Bone marrow aspirate smear — 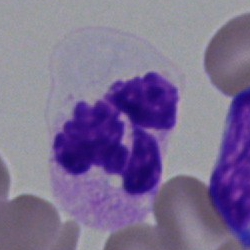 Showing a polymorphonuclear neutrophil.